Bone marrow aspirate smear · May-Grünwald-Giemsa/Pappenheim stain.
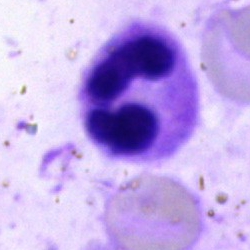
Showing a neutrophil (segmented).